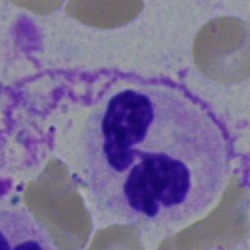{"cell_type": "neutrophil (segmented)"}